Bone marrow smear — 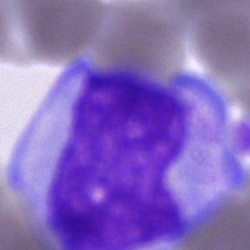 The cell is unidentifiable cell.